Peripheral blood film; 100× oil immersion: 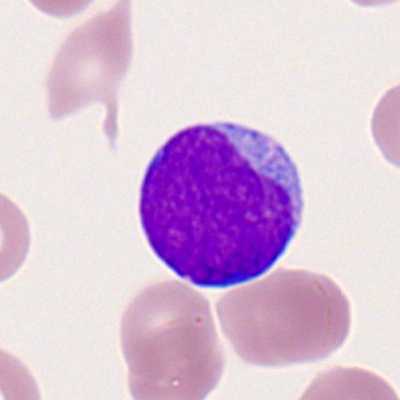Morphology — myeloblast.